Peripheral blood smear: 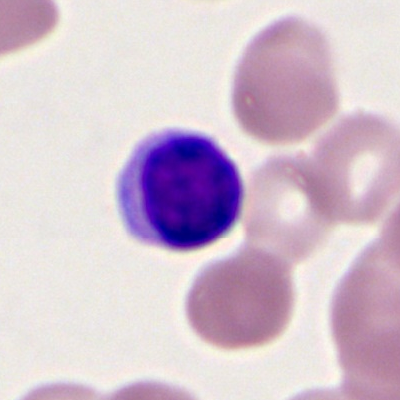 The cell is typical lymphocyte.